Image size 250×250 · bone marrow smear — 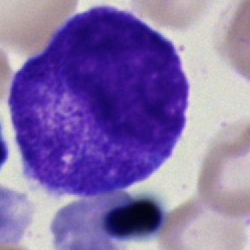
Q: What is shown here?
A: A promyelocyte.